Bone marrow smear · cell of interest centered in the field · May-Grünwald-Giemsa/Pappenheim stain — 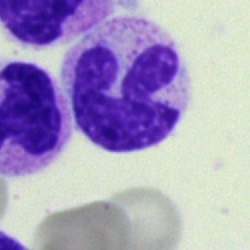 Q: What is the morphological classification of this cell?
A: A neutrophil (segmented).